40× oil immersion; bone marrow smear
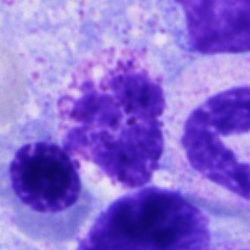 Cell type — basophil.